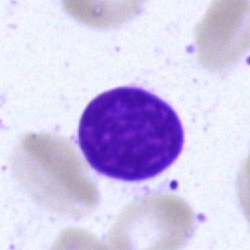Bone marrow aspirate smear, cell at the center — artifact.